Bone marrow smear · 40× objective, oil immersion.
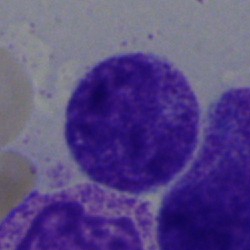{"cell_type": "myelocyte"}